250 by 250 pixels · bone marrow aspirate smear: 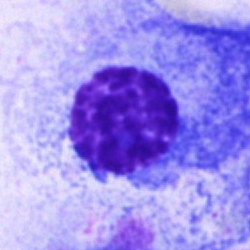

Impression — plasmacyte.